Bone marrow aspirate smear: 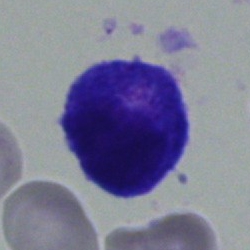

Morphology — plasmacyte.